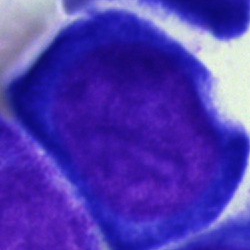

Q: Which cell type is shown here?
A: This is a proerythroblast.